Bone marrow smear.
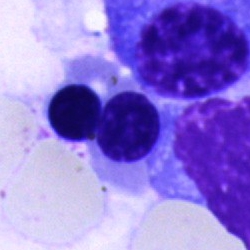 Morphology consistent with a nucleated red blood cell.